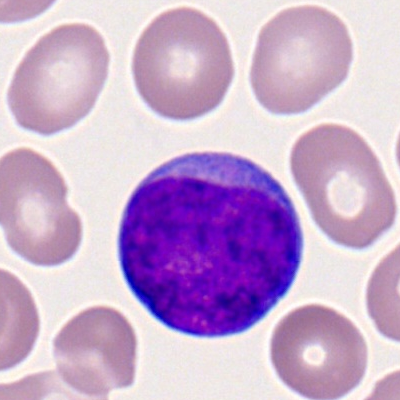
Morphology — myeloid blast.